Bone marrow smear:
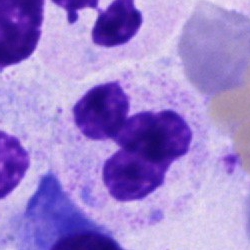
Morphological class: segmented neutrophil.